Bone marrow aspirate smear.
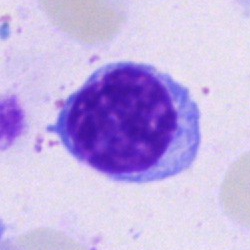Specimen: bone marrow smear.
Classification: lymphocyte.
Lineage: lymphoid.